Bone marrow aspirate smear:
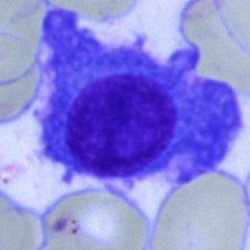
The cell type is plasma cell.